Bone marrow smear.
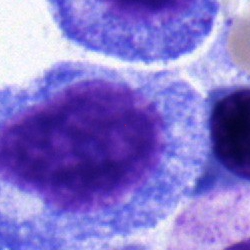

A promyelocyte.